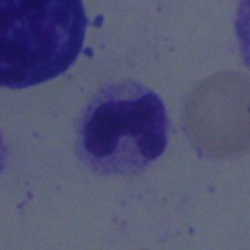 Bone marrow smear showing a segmented neutrophil.